Bone marrow smear
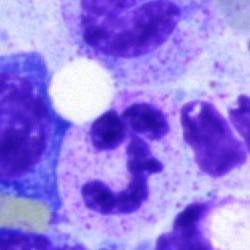
Cell — polymorphonuclear neutrophil.